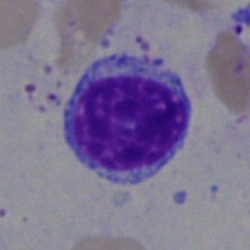
Bone marrow aspirate smear, cell at the center — lymphocyte.